May-Grünwald-Giemsa stain; bone marrow aspirate smear; 250×250 px:
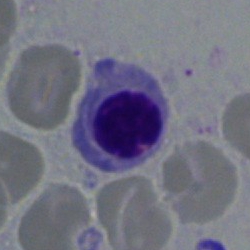This is a nucleated red blood cell.